Peripheral blood smear — 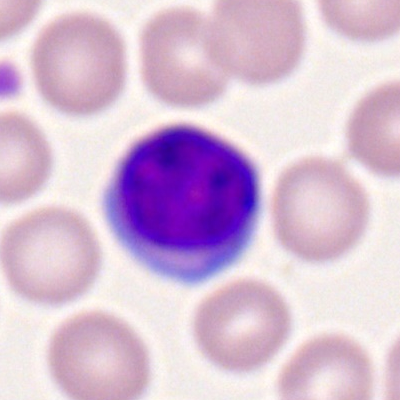 Specimen: peripheral blood film.
Morphological class: typical lymphocyte.
Lineage: lymphoid.